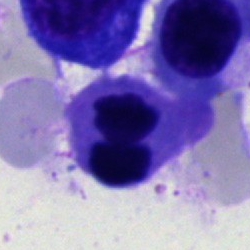Cell at the center identified as a normoblast.